Field centered on one cell; May-Grünwald-Giemsa stain; bone marrow aspirate smear
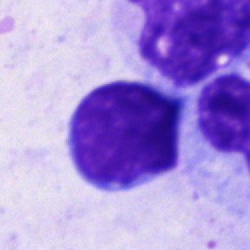Q: What is shown here?
A: It is a lymphocyte.